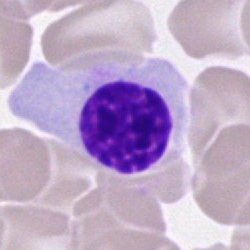

Classification — nucleated red cell.